Bone marrow aspirate smear:
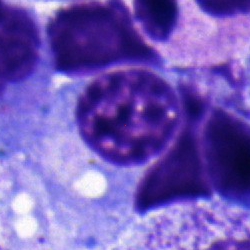

Specimen: bone marrow aspirate smear.
Cell: plasmacyte.
Lineage: lymphoid.